Brightfield, 40× oil-immersion objective. Bone marrow aspirate smear: 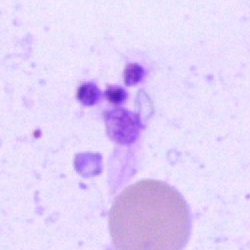
Q: What is shown here?
A: Artefact.